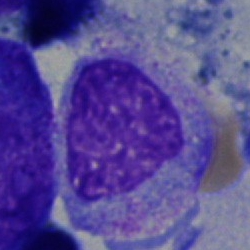

Specimen: bone marrow smear.
Classification: myelocyte.
Lineage: myeloid.